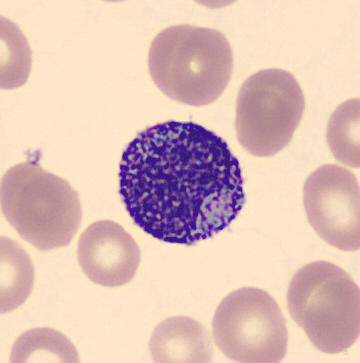

The cell type is myelocyte.